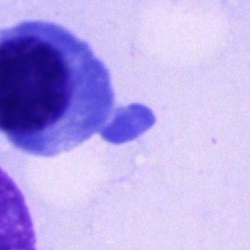
The cell is nucleated red cell.